Bone marrow aspirate smear
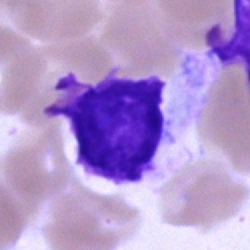

Morphology → unidentifiable cell.